Peripheral blood smear · MGG stain:
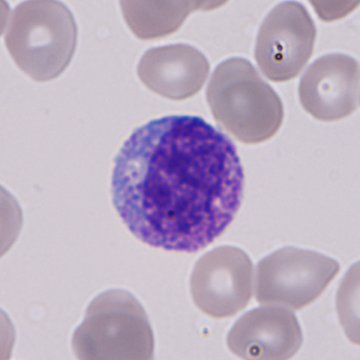The cell shown is a granulocyte precursor.